Romanowsky stain. Peripheral blood film
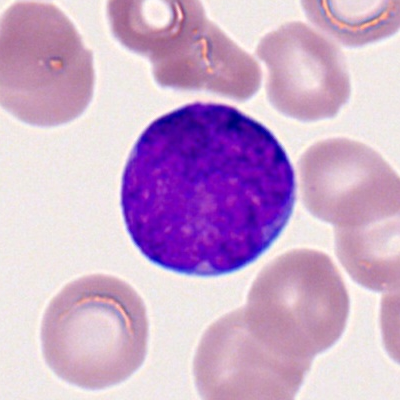

Cell = myeloblast.